Bone marrow smear
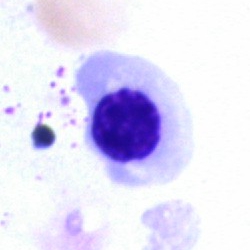
Morphology consistent with a nucleated red cell.